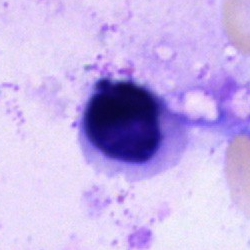

An artifact.